Bone marrow smear; brightfield, 40× oil-immersion objective; 250 by 250 pixels
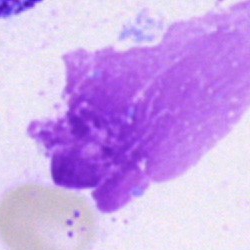
{"cell_type": "artefact"}